Peripheral blood smear.
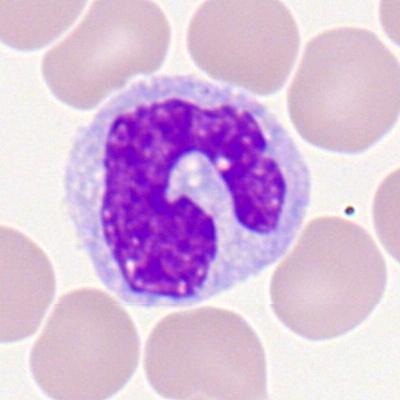 Q: What cell is this?
A: This is a monocyte.